Bone marrow smear:
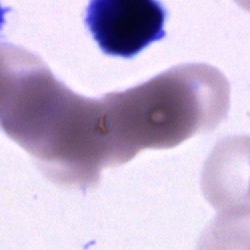 This is an unidentifiable cell.